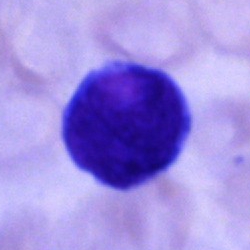

Q: Identify the cell.
A: Blast.